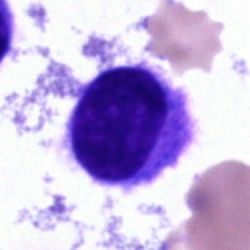 A hairy cell.